Single-cell crop · bone marrow smear.
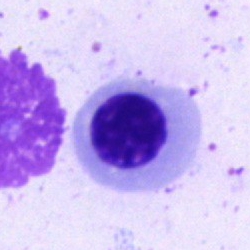Showing a nucleated red cell.